Bone marrow aspirate smear
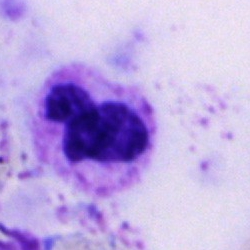
Morphology consistent with a neutrophil (segmented).